Bone marrow aspirate smear: 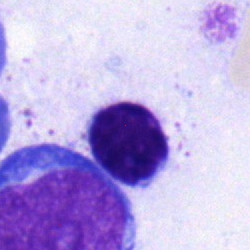Q: Identify the cell.
A: It is a lymphocyte.